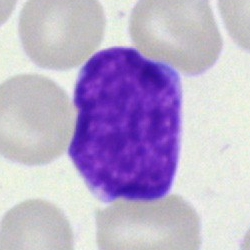 Specimen: bone marrow aspirate smear.
Cell: blast cell.